Bone marrow aspirate smear
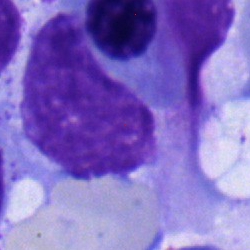
Cell at the center identified as a lymphocyte.